MGG-stained · bone marrow smear — 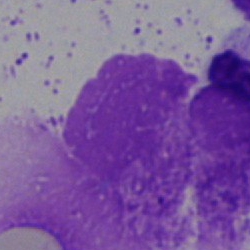
Q: What is shown here?
A: An artefact.